40× objective, oil immersion · bone marrow smear — 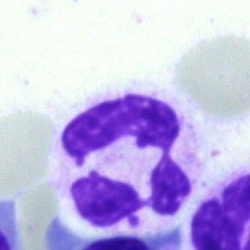Q: Which cell type is shown here?
A: It is a neutrophil (segmented).